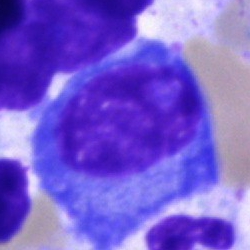 Single-cell crop from a bone marrow smear: plasmacyte.